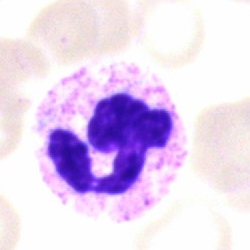

Morphological class = neutrophil (segmented).